Pappenheim-stained. Bone marrow aspirate smear
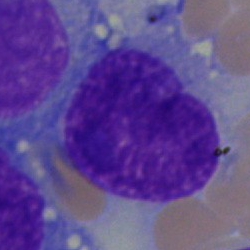
Blast cell.